Bone marrow smear; cropped around one cell:
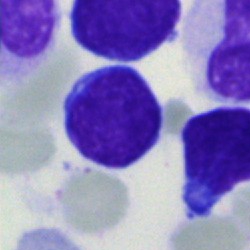

Q: Which cell type is shown here?
A: This is a lymphocyte.